Bone marrow smear; May-Grünwald-Giemsa stain:
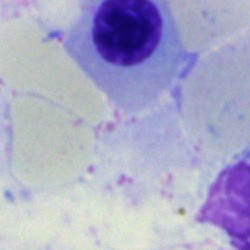
Unidentifiable cell.